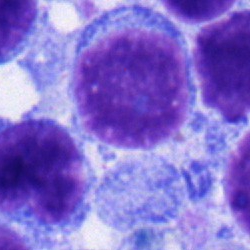A lymphocyte on a bone marrow smear.